Bone marrow aspirate smear. Brightfield microscopy, 40× oil immersion.
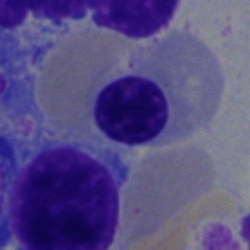 Erythroblast.